May-Grünwald-Giemsa/Pappenheim stain. 40× objective, oil immersion. Bone marrow smear:
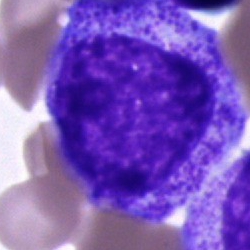

Specimen: bone marrow aspirate smear.
Cell type: promyelocyte.
Lineage: myeloid.